Bone marrow aspirate smear: 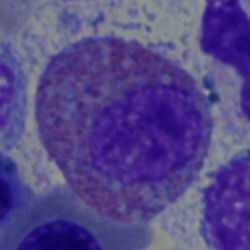Morphology consistent with an eosinophilic granulocyte.